Bone marrow aspirate smear. May-Grünwald-Giemsa stain
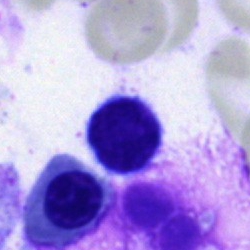

Cell = lymphocyte.